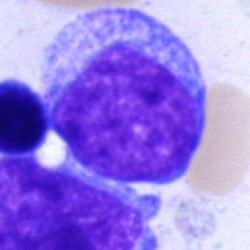

Cell = blast.